Bone marrow aspirate smear.
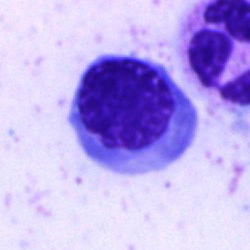Specimen: bone marrow smear.
Cell: normoblast.
Lineage: erythroid.